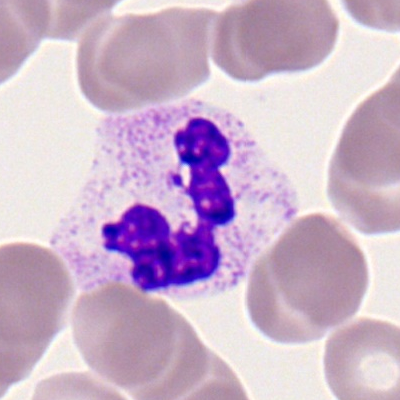 This is a segmented neutrophil.